Peripheral blood film.
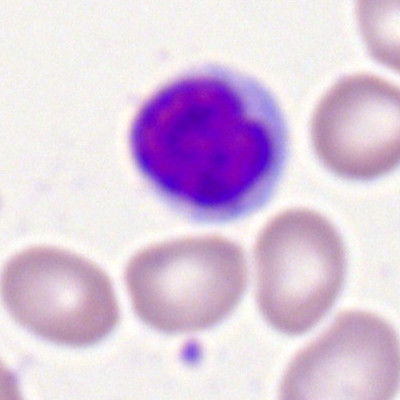 This is a typical lymphocyte.